Bone marrow smear:
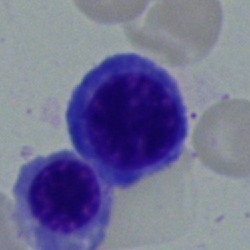
The cell is normoblast.